Bone marrow smear.
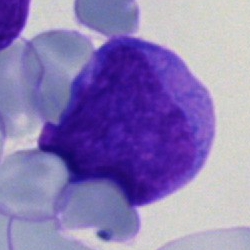The cell shown is a blast.